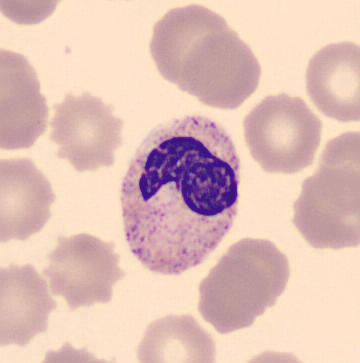 Preparation: Cell of interest centered in the field · peripheral blood film.

This is a neutrophil (band).